Bone marrow smear — 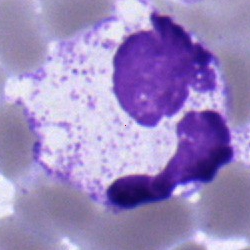
Classification: segmented neutrophil.